Bone marrow smear: 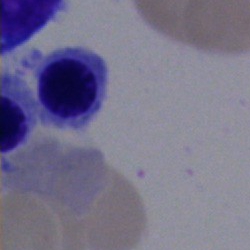
Q: Which cell type is shown here?
A: It is an erythroblast.